Bone marrow smear — 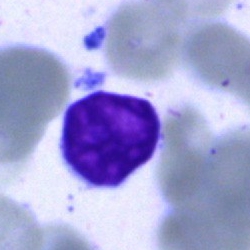The cell shown is an artefact.